Brightfield microscopy, 40× oil immersion; bone marrow smear; Pappenheim-stained: 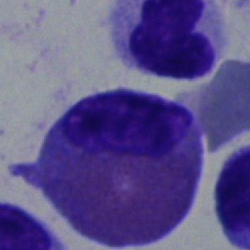 Q: What is the morphological classification of this cell?
A: This is an eosinophil.